Bone marrow aspirate smear:
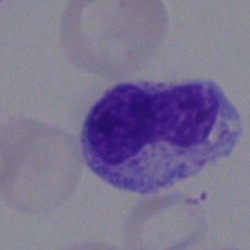

Morphological class — metamyelocyte.